Bone marrow aspirate smear; 250×250 px: 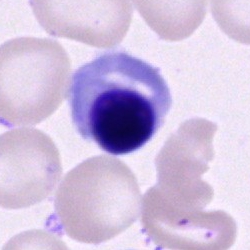
This is a nucleated red blood cell.